Bone marrow aspirate smear; 40× oil immersion:
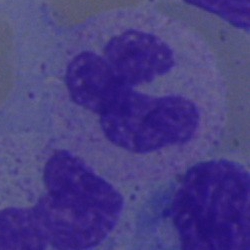Impression — polymorphonuclear neutrophil.